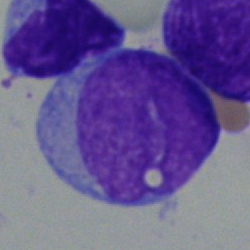 A blast.